Bone marrow smear
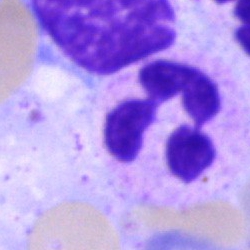A polymorphonuclear neutrophil.